Bone marrow aspirate smear:
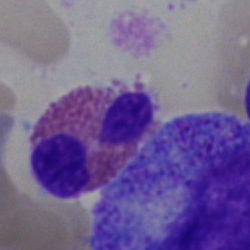An eosinophil.